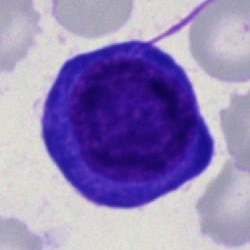
Q: Identify the cell.
A: It is a nucleated red blood cell.